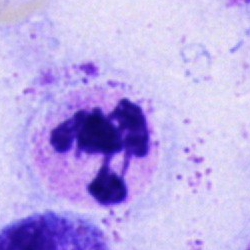
Q: What is shown here?
A: A neutrophil (segmented).